Bone marrow aspirate smear; single-cell crop; 40× objective, oil immersion: 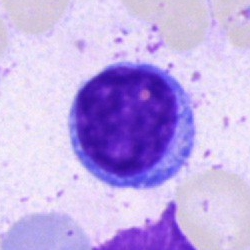

Cell type: lymphocyte.